Bone marrow smear: 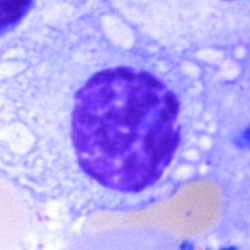

Cell: plasmacyte.